Bone marrow aspirate smear · May-Grünwald-Giemsa stain · 40× oil immersion: 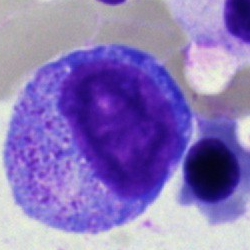Myelocyte.